Brightfield, 40× oil-immersion objective · bone marrow smear.
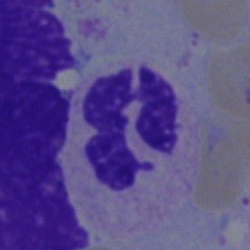 Impression → polymorphonuclear neutrophil.